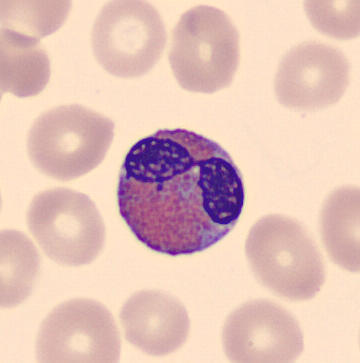

Morphology consistent with an eosinophil.